Bone marrow smear
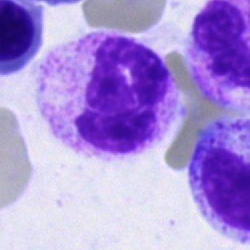

Specimen: bone marrow smear.
Cell type: polymorphonuclear neutrophil.
Lineage: myeloid.